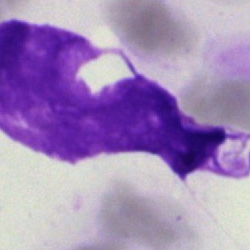Specimen: bone marrow smear.
Cell type: artifact.